Bone marrow aspirate smear:
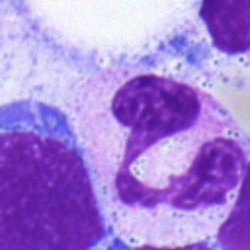
This is a polymorphonuclear neutrophil.